Bone marrow smear; 250 by 250 pixels
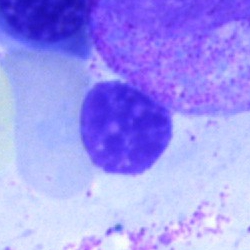Artifact.